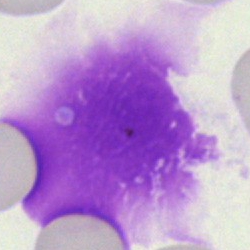

Cell at the center identified as an artefact.